Bone marrow smear: 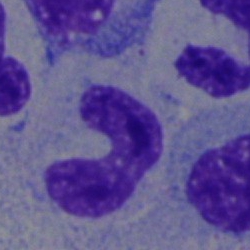

Q: What is shown here?
A: It is a neutrophil (band).